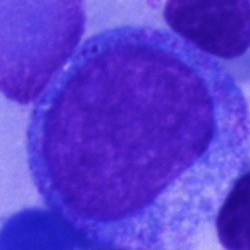 Impression — promyelocyte.